May-Grünwald-Giemsa stain · bone marrow smear — 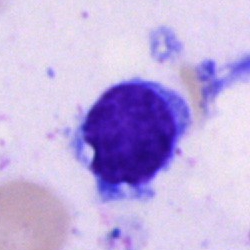 Q: Which cell type is shown here?
A: It is a lymphocyte.